Bone marrow aspirate smear · May-Grünwald-Giemsa/Pappenheim stain
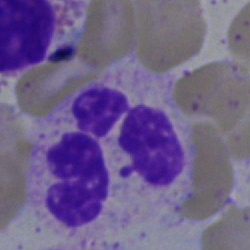Specimen: bone marrow aspirate smear.
Cell: polymorphonuclear neutrophil.
Lineage: myeloid.